Cropped around one cell; peripheral blood film; M8 digital microscope (Precipoint), 100× oil immersion — 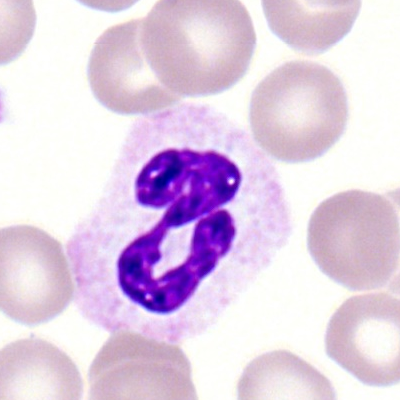 The cell shown is a neutrophil (segmented).